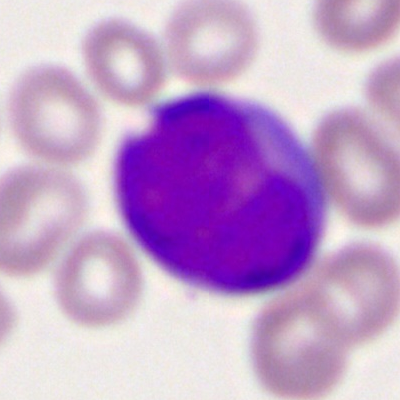
Cell type — myeloid blast.